Bone marrow aspirate smear.
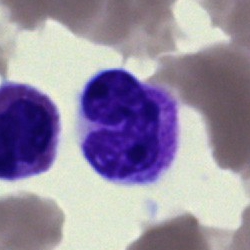
Impression → unidentifiable cell.